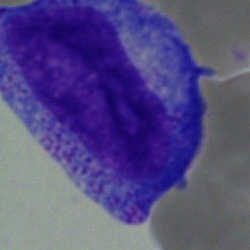

Specimen: bone marrow aspirate smear.
Morphological class: progranulocyte.